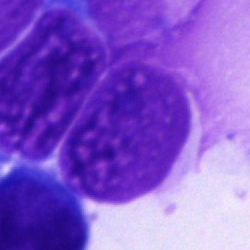

Q: What is shown here?
A: An artefact.